Cell of interest centered in the field; May-Grünwald-Giemsa/Pappenheim stain; bone marrow aspirate smear.
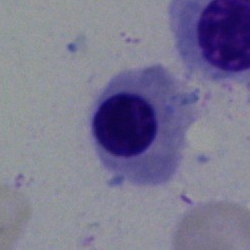 Showing a nucleated red cell.